Bone marrow smear: 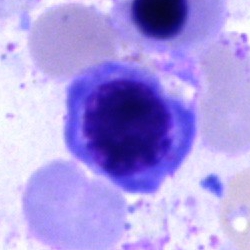Q: Which cell type is shown here?
A: It is a nucleated red cell.